Bone marrow smear: 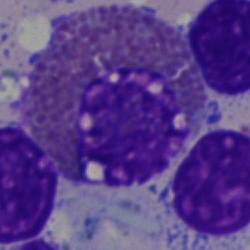

Specimen: bone marrow smear.
Cell type: eosinophil.
Lineage: myeloid.